Bone marrow aspirate smear: 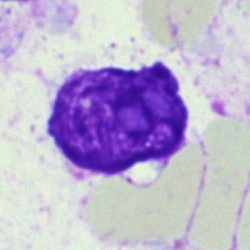

Q: What is shown here?
A: It is an artifact.